Peripheral blood film: 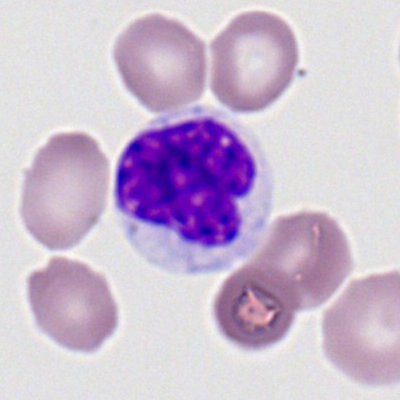

The cell is neutrophil (segmented).